Bone marrow aspirate smear · 250 by 250 pixels · field centered on one cell: 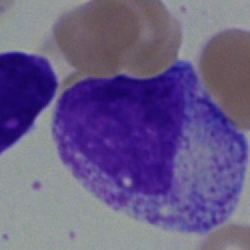Q: What type of cell is this?
A: This is a myelocyte.